Cropped around one cell. Bone marrow smear: 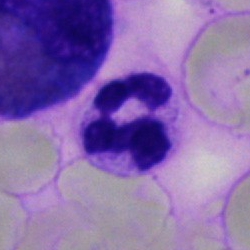
Showing a segmented neutrophil.